Bone marrow smear
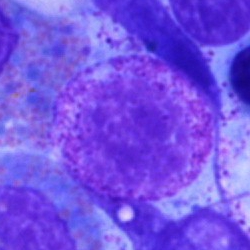

Cell — myelocyte.